Bone marrow smear — 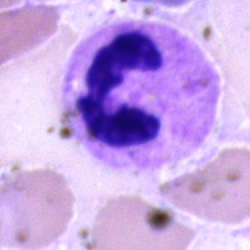

Morphological class = segmented neutrophil.